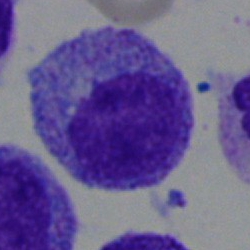 Specimen: bone marrow aspirate smear.
Classification: promyelocyte.
Lineage: myeloid.